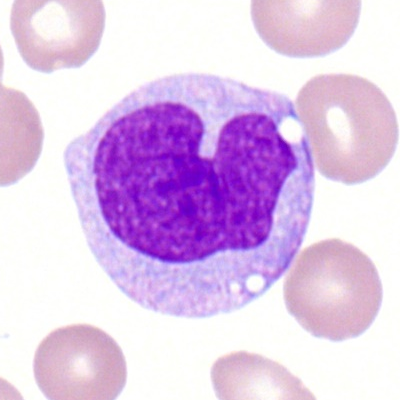
Monocyte.